Bone marrow smear
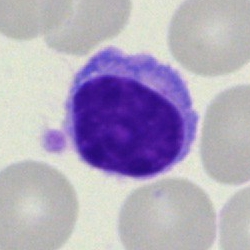Cell type = lymphocyte.